Field centered on one cell. Bone marrow aspirate smear. Brightfield, 40× oil-immersion objective:
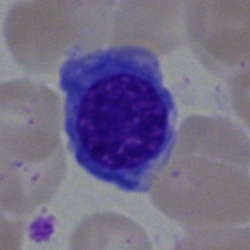 A nucleated red cell.